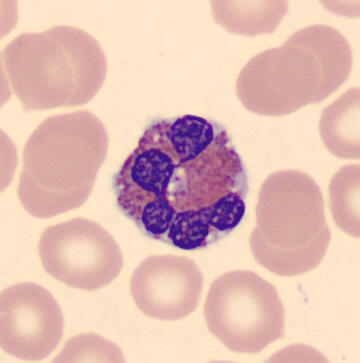

Morphology → eosinophilic granulocyte. Peripheral blood smear.